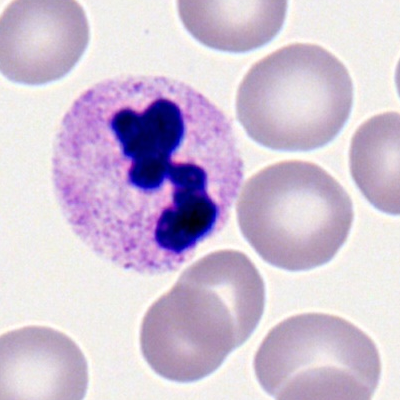 The cell is segmented neutrophil.